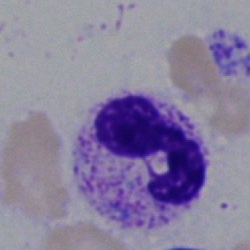Cell — neutrophil (segmented).